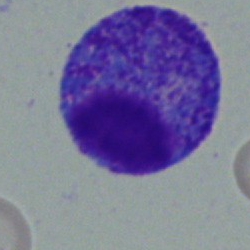

Cell type — promyelocyte.